Bone marrow aspirate smear.
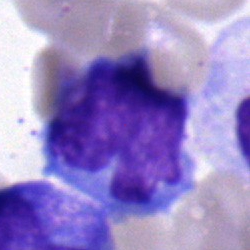

Cell type = monocyte.